Bone marrow smear: 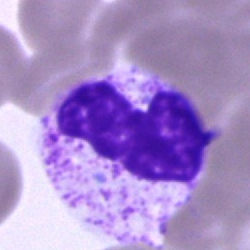 {"cell_type": "segmented neutrophil"}